Bone marrow smear. Brightfield, 40× oil-immersion objective.
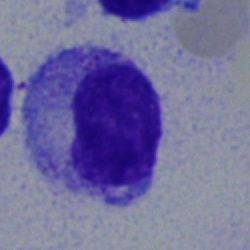Specimen: bone marrow aspirate smear.
Cell type: metamyelocyte.